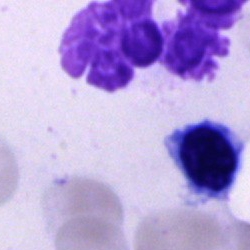Single-cell crop from a bone marrow smear: artefact.